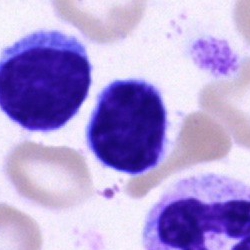
Bone marrow aspirate smear, cell at the center — lymphocyte.